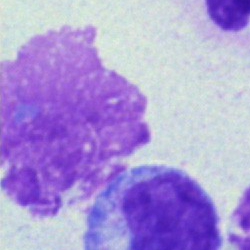

Specimen: bone marrow aspirate smear.
Classification: artifact.